May-Grünwald-Giemsa/Pappenheim stain · bone marrow aspirate smear · single-cell crop:
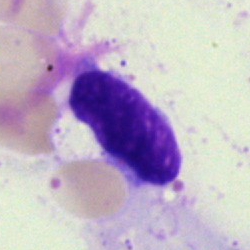

The cell is artefact.